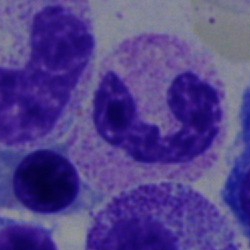
A stab cell.